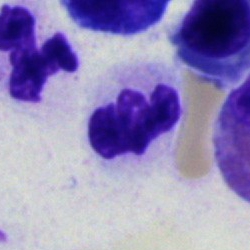Classification — polymorphonuclear neutrophil.